Bone marrow smear; MGG-stained; single-cell crop: 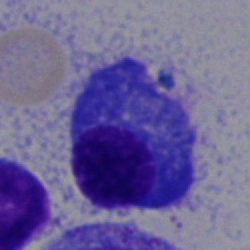
{"cell_type": "plasmacyte", "lineage": "lymphoid"}